Bone marrow aspirate smear.
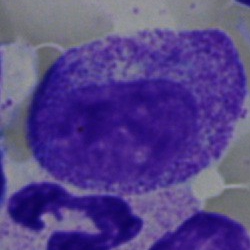 Classification: myelocyte.